Bone marrow smear · brightfield, 40× oil-immersion objective.
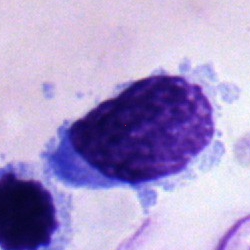Impression → lymphocyte.